Bone marrow smear.
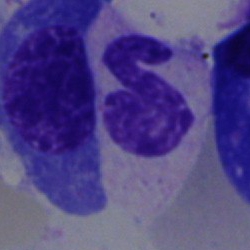
Morphology consistent with a segmented neutrophil.